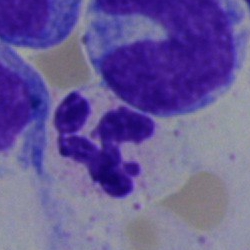Specimen: bone marrow aspirate smear.
Classification: polymorphonuclear neutrophil.
Lineage: myeloid.